Bone marrow aspirate smear
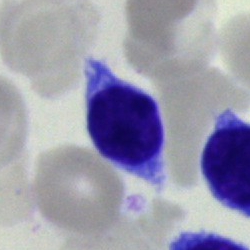Showing a lymphocyte.